Bone marrow aspirate smear · MGG-stained:
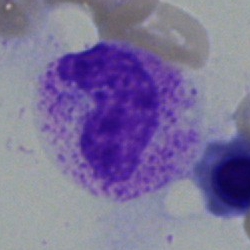Specimen: bone marrow aspirate smear.
Morphological class: stab cell.